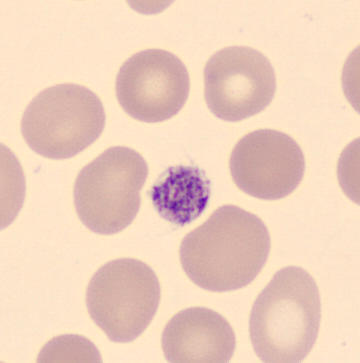Cell type — platelet (thrombocyte). Peripheral blood smear · May-Grünwald-Giemsa-stained · image size 360×363.